CellaVision DM96 digital cell image. 360×363. Peripheral blood film: 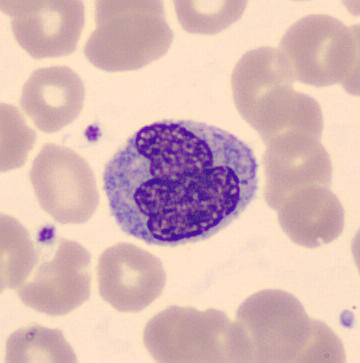 The cell is monocyte.